Bone marrow aspirate smear. Single-cell crop. May-Grünwald-Giemsa/Pappenheim stain
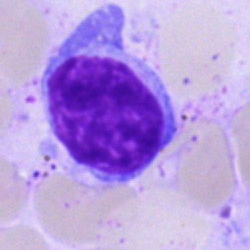

Q: What is shown here?
A: Lymphocyte.